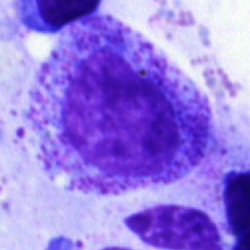

Impression → progranulocyte.